Bone marrow aspirate smear. 250×250. May-Grünwald-Giemsa/Pappenheim stain — 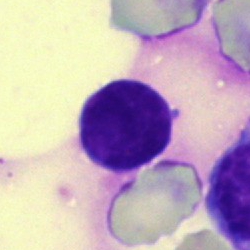Impression — lymphocyte.